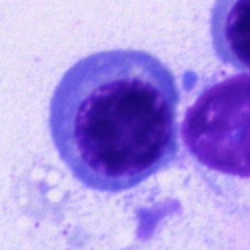Specimen: bone marrow smear.
Morphological class: erythroblast.
Lineage: erythroid.